Bone marrow aspirate smear · brightfield microscopy, 40× oil immersion:
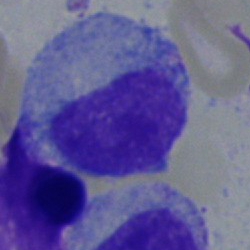 Specimen: bone marrow aspirate smear.
Morphological class: myelocyte.